Bone marrow aspirate smear. 250 by 250 pixels.
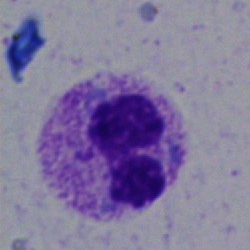

Impression → segmented neutrophil.